40× oil immersion. Bone marrow smear:
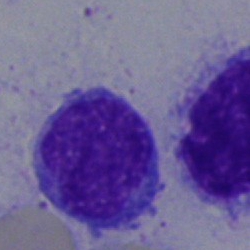
Q: What type of cell is this?
A: This is a lymphocyte.